Bone marrow smear
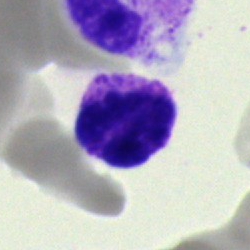 Impression — basophilic granulocyte.